Bone marrow aspirate smear; 40× oil immersion.
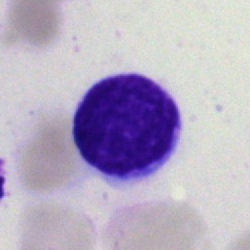Impression → lymphocyte.